40× oil immersion; 250×250 px; bone marrow smear — 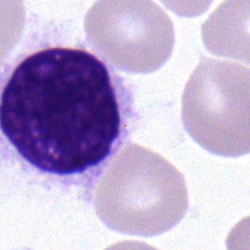Cell — lymphocyte.